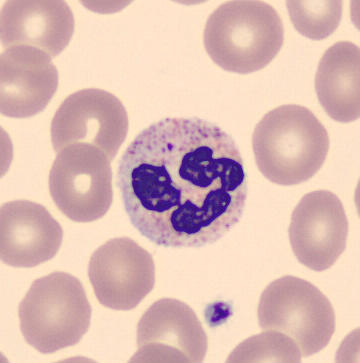
Identified as a segmented neutrophil.

Acquisition: 360 by 363 pixels. Peripheral blood film. Automated cell imaging (CellaVision DM96).